Bone marrow aspirate smear
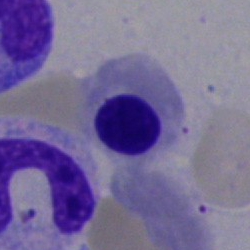

Cell: nucleated red blood cell.